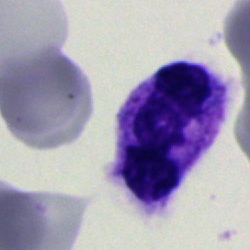 Specimen: bone marrow smear.
Cell type: neutrophil (band).
Lineage: myeloid.